Bone marrow aspirate smear. Cropped around one cell. 250 by 250 pixels: 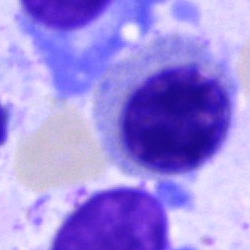

Q: What cell is this?
A: It is an erythroblast.